Bone marrow aspirate smear:
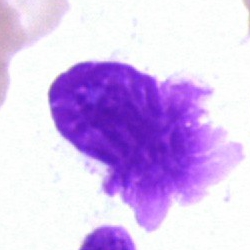Showing an artifact.